MGG-stained. Bone marrow smear. 40× objective, oil immersion.
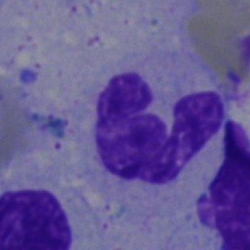

Cell at the center identified as a neutrophil (segmented).